Bone marrow aspirate smear; Pappenheim-stained; cropped around one cell: 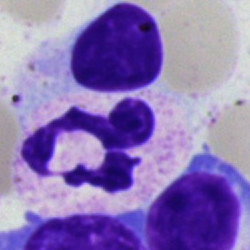

Impression — segmented neutrophil.